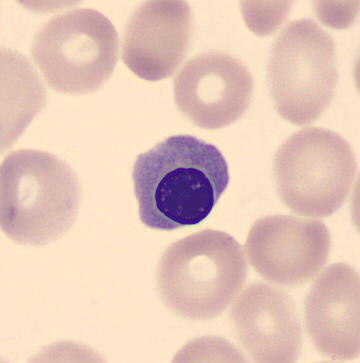 Morphology — nucleated red cell.